Bone marrow smear
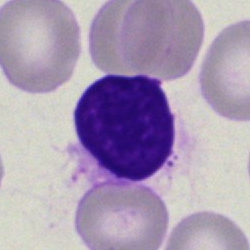The cell type is lymphocyte.